Bone marrow smear — 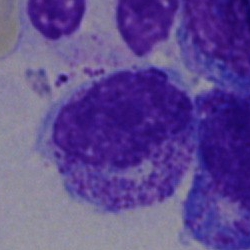

Specimen: bone marrow aspirate smear.
Cell type: myelocyte.
Lineage: myeloid.